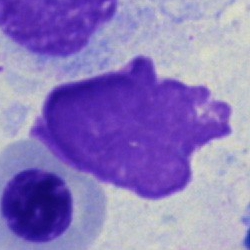The morphological class is artifact.